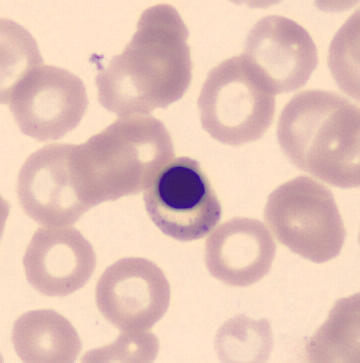
Peripheral blood film. Cell type — erythroblast.